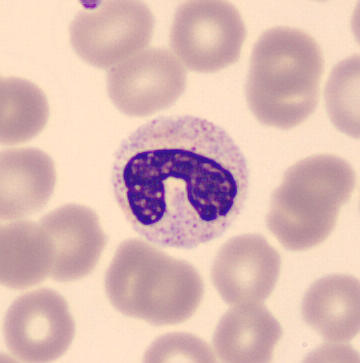 Preparation: CellaVision DM96. May Grünwald-Giemsa stain. Peripheral blood film. Cell — band-form neutrophil.